Bone marrow aspirate smear:
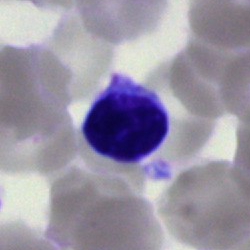 Morphology — lymphocyte.